Field centered on one cell. Bone marrow aspirate smear. May-Grünwald-Giemsa stain — 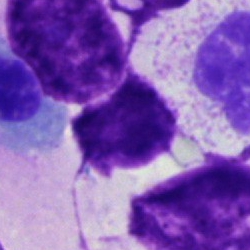

Cell type = artefact.